Bone marrow smear
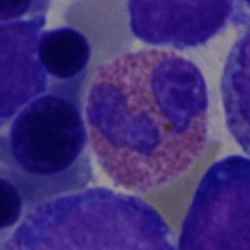 Morphological class: eosinophil.